Bone marrow aspirate smear
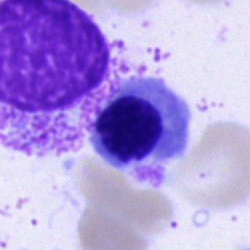Q: Identify the cell.
A: This is a normoblast.